Bone marrow aspirate smear.
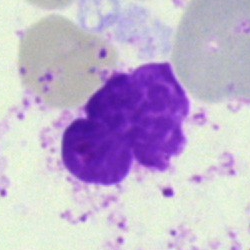
An artefact.